Bone marrow smear — 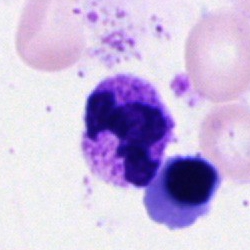
The cell shown is a segmented neutrophil.